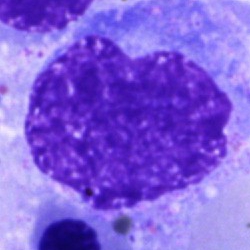An artefact.